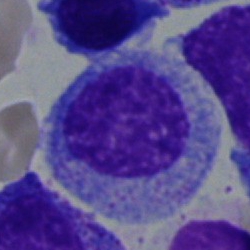

The classification is myelocyte.